250×250 · bone marrow aspirate smear — 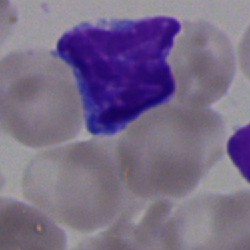Morphology consistent with a lymphocyte.